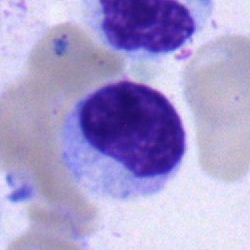Single-cell crop from a bone marrow smear: lymphocyte.